Bone marrow aspirate smear.
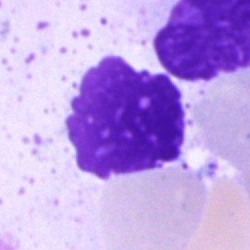Morphology → artefact.